Bone marrow aspirate smear: 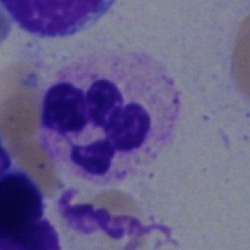 Showing a segmented neutrophil.